Peripheral blood film · field centered on one cell — 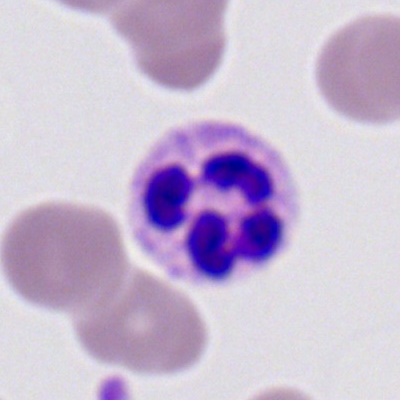

The cell type is polymorphonuclear neutrophil.